Bone marrow aspirate smear · 40× objective, oil immersion: 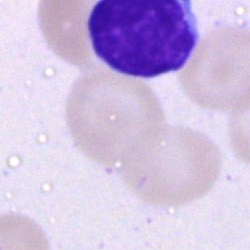
Cell = lymphocyte.